Bone marrow aspirate smear — 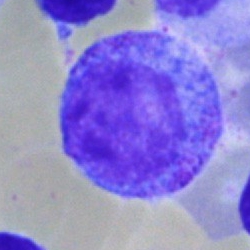Cell at the center identified as a progranulocyte.